Bone marrow smear
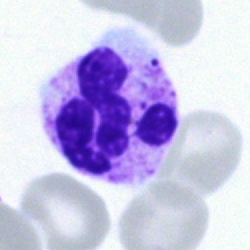Morphology → segmented neutrophil.